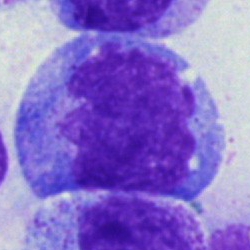
Cell type — monocyte.